Bone marrow aspirate smear; cropped around one cell — 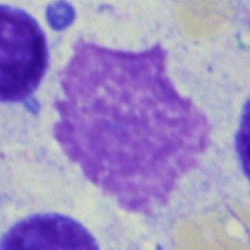

Q: What is shown here?
A: Artifact.